250×250 px; brightfield microscopy, 40× oil immersion; bone marrow smear.
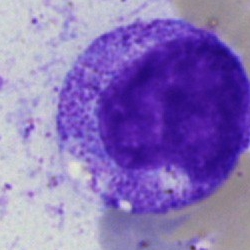
Specimen: bone marrow aspirate smear.
Morphological class: myelocyte.
Lineage: myeloid.